Bone marrow smear.
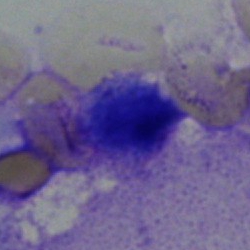
Morphology consistent with a lymphocyte.